Bone marrow smear.
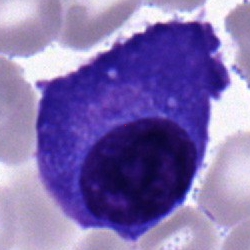 This is a plasmacyte.